Bone marrow smear · image size 250×250 · cell of interest centered in the field
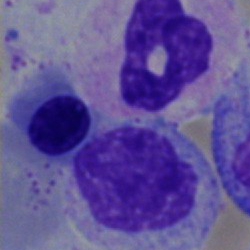 Morphological class = nucleated red blood cell.